Bone marrow aspirate smear. Pappenheim-stained: 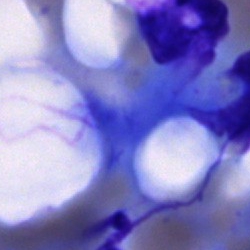
Q: What is shown here?
A: It is an artifact.